Field centered on one cell · peripheral blood smear · image size 400×400:
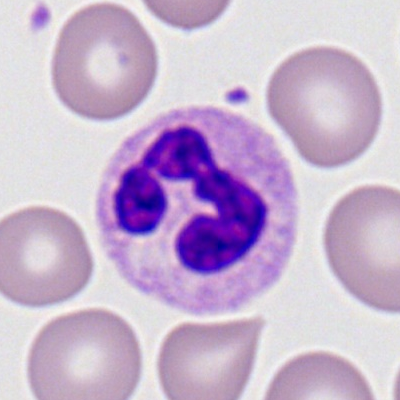The cell shown is a neutrophil (segmented).